Bone marrow smear: 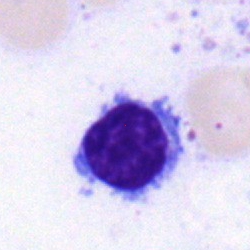Normoblast.